40× objective, oil immersion. Bone marrow smear. Pappenheim-stained
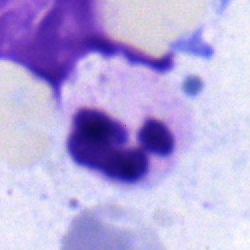

Specimen: bone marrow aspirate smear.
Cell: neutrophil (segmented).
Lineage: myeloid.